Peripheral blood smear
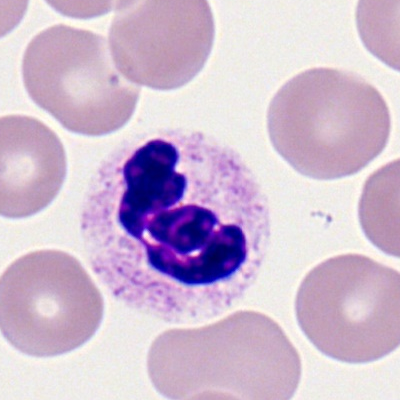 Q: What is the morphological classification of this cell?
A: It is a neutrophil (segmented).